Bone marrow aspirate smear: 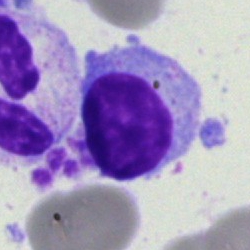

Morphological class: lymphocyte.